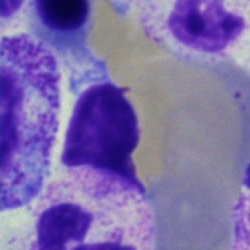 Specimen: bone marrow aspirate smear.
Cell type: eosinophil.